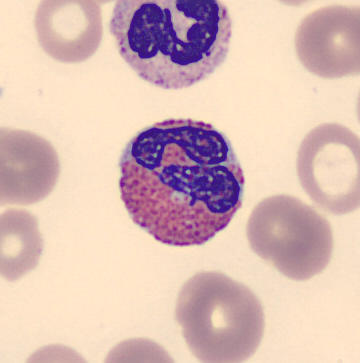Identified as an eosinophilic granulocyte.